Pappenheim-stained; 250×250; bone marrow aspirate smear: 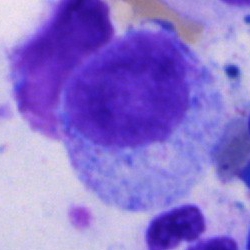Q: What type of cell is this?
A: Promyelocyte.